Bone marrow aspirate smear: 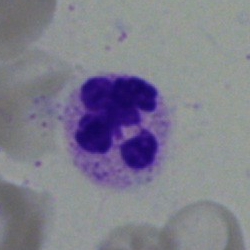
Cell type = neutrophil (segmented).